Pappenheim-stained; cropped around one cell; bone marrow aspirate smear — 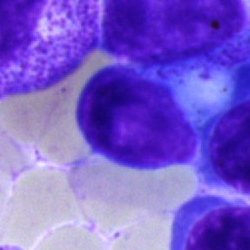

Lymphocyte.